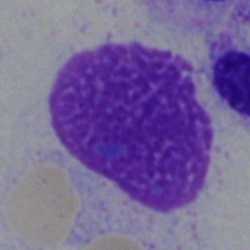
Showing an artifact.